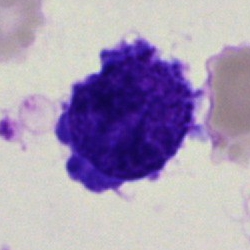
The classification is blast cell.